Bone marrow aspirate smear
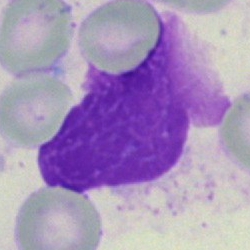

An artefact.